250×250 px. Bone marrow smear.
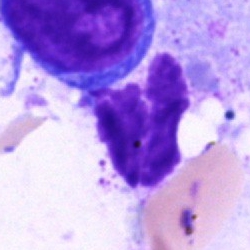 Classification — artefact.